Bone marrow smear:
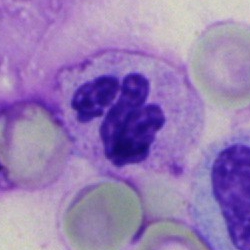
Cell — polymorphonuclear neutrophil.